Bone marrow smear. Brightfield, 40× oil-immersion objective. Cell of interest centered in the field
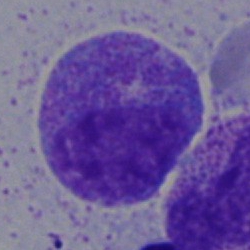 Specimen: bone marrow aspirate smear.
Classification: promyelocyte.
Lineage: myeloid.